Bone marrow smear — 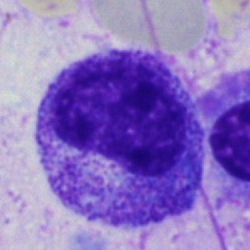

Morphology — progranulocyte.